Peripheral blood smear:
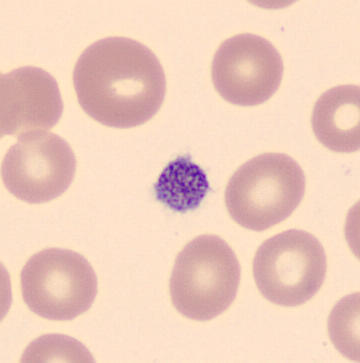
Classification: platelet (thrombocyte).